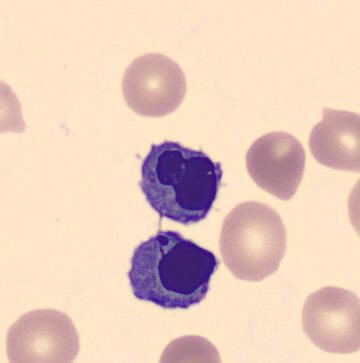

Cell of interest centered in the field · peripheral blood smear. Cell = nucleated red blood cell.